Bone marrow smear. May-Grünwald-Giemsa/Pappenheim stain:
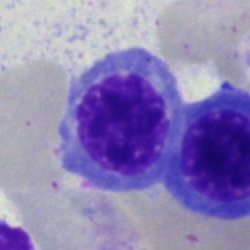 Nucleated red cell.